Bone marrow smear.
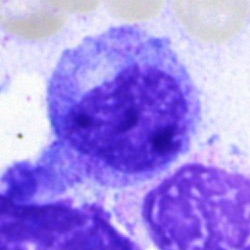
Q: What is shown here?
A: This is a metamyelocyte.